Bone marrow smear:
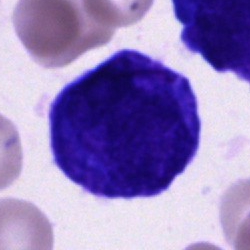

{"cell_type": "blast"}